Peripheral blood film — 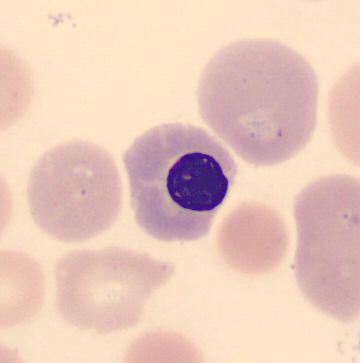 {"cell_type": "normoblast", "lineage": "erythroid"}